Bone marrow smear:
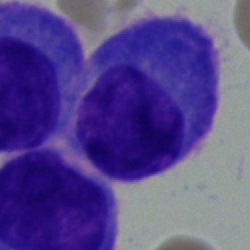

Morphology consistent with a plasma cell.